Bone marrow aspirate smear
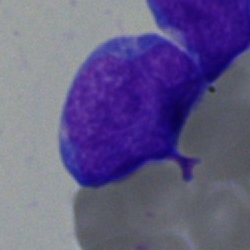 Cell type — blast.